Bone marrow aspirate smear.
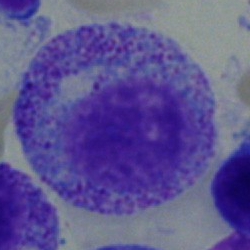 Morphology — promyelocyte.